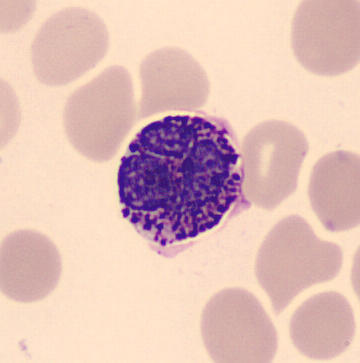

Acquisition: Peripheral blood film.
Morphological class — basophil.